40× oil immersion · bone marrow aspirate smear:
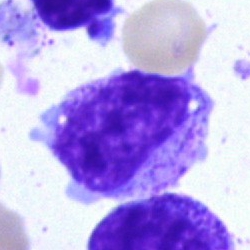 The cell type is myelocyte.